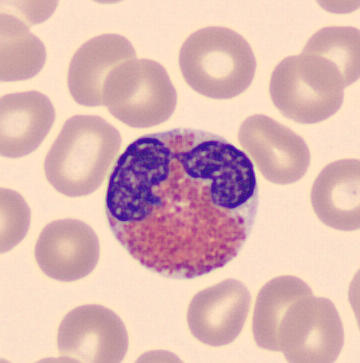 Acquisition: CellaVision DM96; peripheral blood smear; image size 360×363.

Cell: eosinophil.